250×250 px; bone marrow smear; single-cell crop: 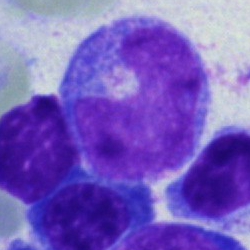

Impression — monocyte.